Bone marrow aspirate smear · brightfield microscopy, 40× oil immersion · cell of interest centered in the field:
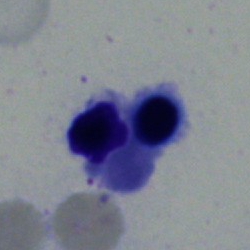
{"cell_type": "normoblast"}